Bone marrow smear · MGG-stained:
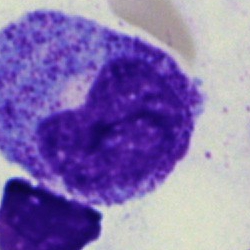Q: What is shown here?
A: Metamyelocyte.